M8 digital microscope (Precipoint), 100× oil immersion; peripheral blood film — 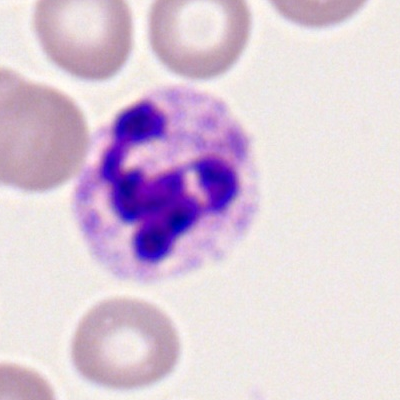
Cell type = polymorphonuclear neutrophil.